Bone marrow smear. 40× objective, oil immersion:
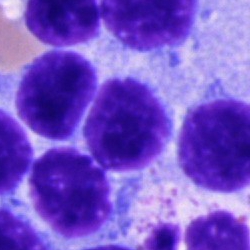

Cell at the center identified as a lymphocyte.